400×400 · 100× oil immersion · peripheral blood smear — 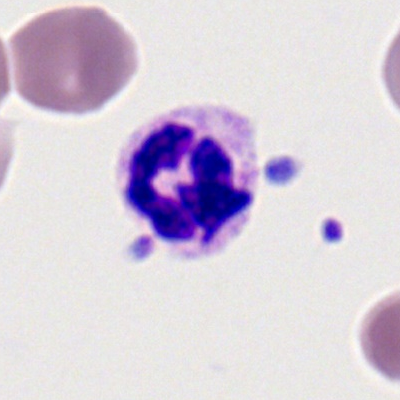Morphology consistent with a segmented neutrophil.